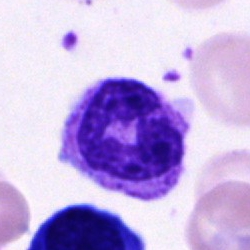
{"cell_type": "band-form neutrophil", "lineage": "myeloid"}